Bone marrow smear · 40× oil immersion.
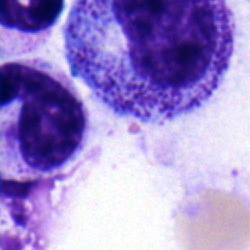Morphology consistent with a band-form neutrophil.